Bone marrow aspirate smear — 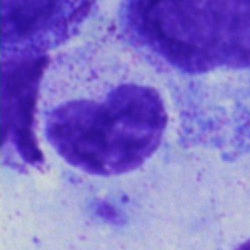This is a metamyelocyte.